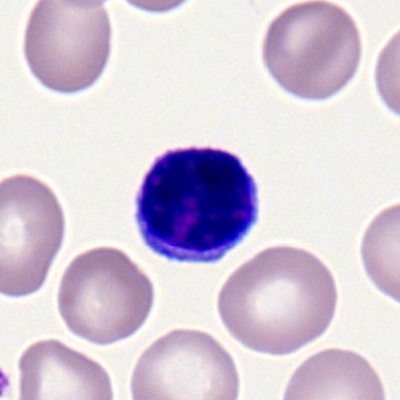Typical lymphocyte.